Bone marrow smear
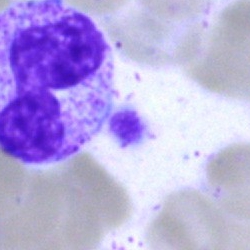Classification — neutrophil (segmented).